Bone marrow aspirate smear
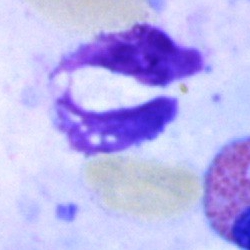

An artifact.